Bone marrow aspirate smear.
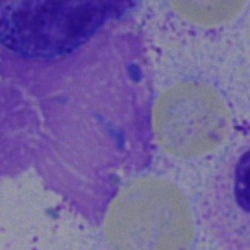

The morphological class is artifact.